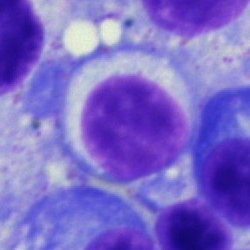The cell shown is a lymphocyte.